Bone marrow aspirate smear. 40× objective, oil immersion
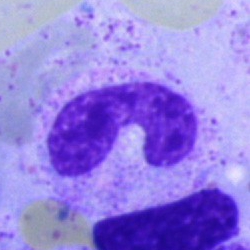
Band neutrophil.